Bone marrow aspirate smear:
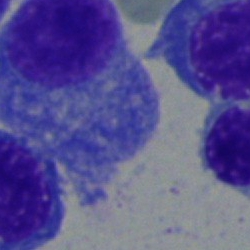 Impression → plasma cell.